Bone marrow aspirate smear. 250 by 250 pixels:
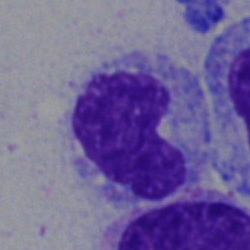Impression → band-form neutrophil.